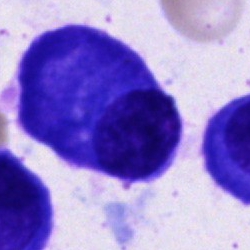

{"cell_type": "plasmacyte"}